Bone marrow smear · cropped around one cell · 40× objective, oil immersion.
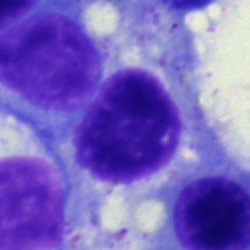Specimen: bone marrow smear.
Cell: artefact.